May-Grünwald-Giemsa/Pappenheim stain; bone marrow aspirate smear: 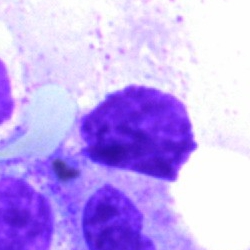Q: What is shown here?
A: An artifact.